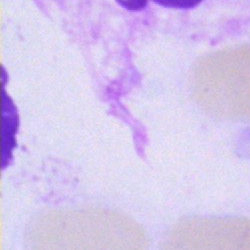 Classification — artifact.